Bone marrow aspirate smear — 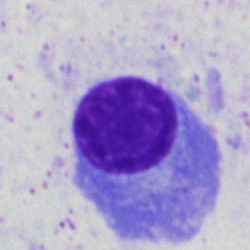
Specimen: bone marrow smear.
Cell type: plasma cell.